Bone marrow aspirate smear; 250×250 px; 40× objective, oil immersion:
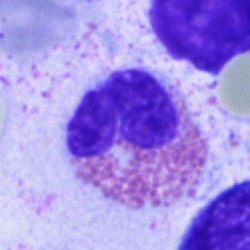Cell type: eosinophil.